May-Grünwald-Giemsa/Pappenheim stain · bone marrow smear — 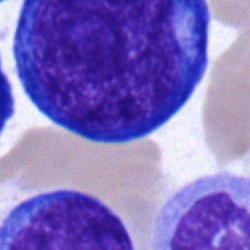
Q: Identify the cell.
A: This is a proerythroblast.